Bone marrow aspirate smear — 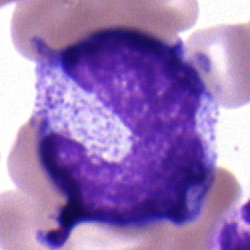 Morphology consistent with a stab cell.